MGG-stained; bone marrow smear; single-cell crop.
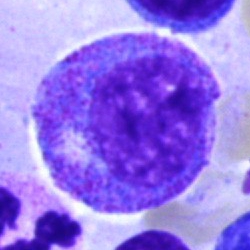Cell: progranulocyte.